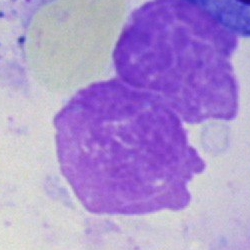

The cell shown is an artifact.